Peripheral blood film.
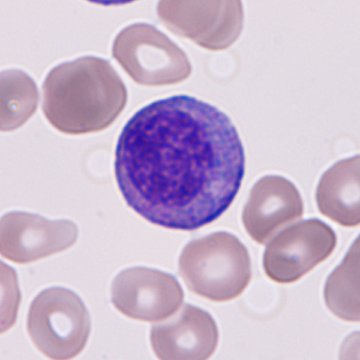
Q: What type of cell is this?
A: Immature granulocyte.